Bone marrow smear:
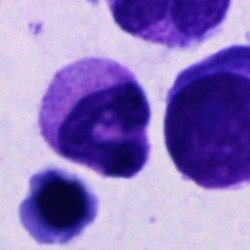 Cell — polymorphonuclear neutrophil.